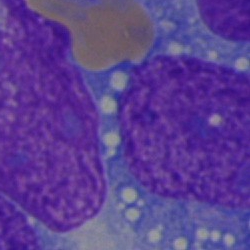
Q: Which cell type is shown here?
A: A blast cell.